May-Grünwald-Giemsa/Pappenheim stain; bone marrow aspirate smear: 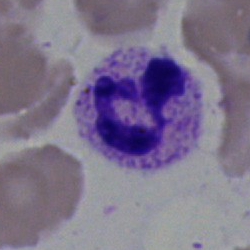Morphology consistent with a polymorphonuclear neutrophil.